Bone marrow aspirate smear; cropped around one cell.
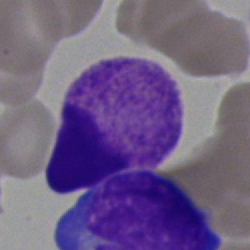 The cell type is artefact.